40× oil immersion · bone marrow aspirate smear:
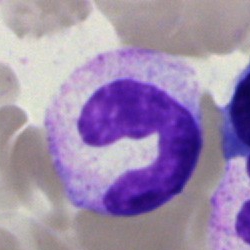 Cell — band-form neutrophil.